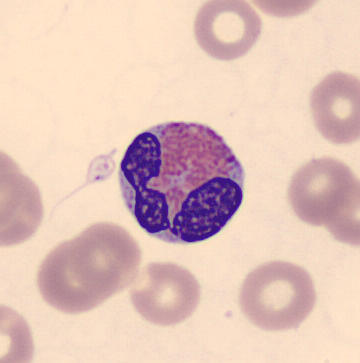360×363.
Specimen: peripheral blood film.
Classification: eosinophil.
Lineage: myeloid.